Bone marrow smear: 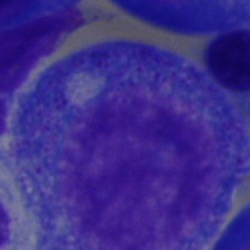

Cell at the center identified as a promyelocyte.